Bone marrow aspirate smear.
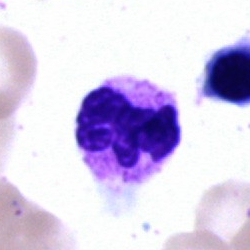

Morphological class: polymorphonuclear neutrophil.